Bone marrow smear; MGG-stained: 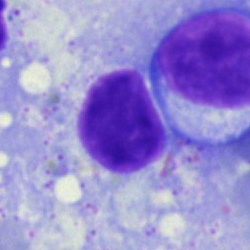
Morphology — artifact.